Bone marrow smear. 40× objective, oil immersion. 250×250 px: 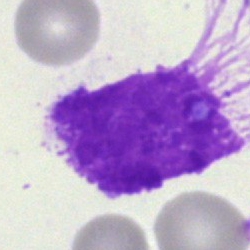
Morphology — artifact.